Brightfield, 40× oil-immersion objective. Cell of interest centered in the field. Bone marrow smear.
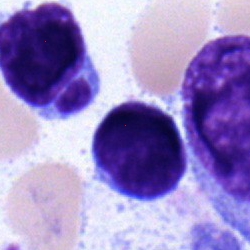Morphology consistent with a lymphocyte.